Bone marrow smear — 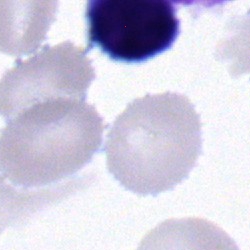Q: What type of cell is this?
A: A lymphocyte.